Pappenheim-stained. Cell of interest centered in the field. Bone marrow aspirate smear: 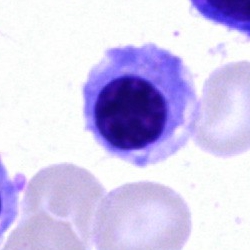 This is a nucleated red cell.